Image size 250×250; bone marrow smear; Pappenheim-stained.
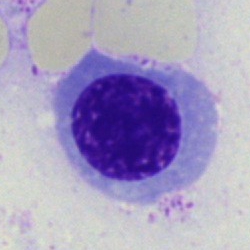 The classification is nucleated red cell.